Single-cell crop. Bone marrow aspirate smear. Brightfield microscopy, 40× oil immersion.
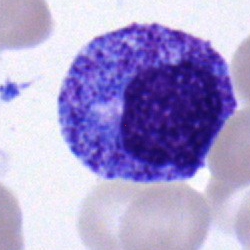
The classification is progranulocyte.